40× oil immersion. Bone marrow smear.
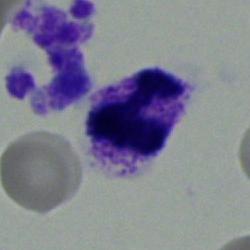 Cell type — neutrophil (segmented).